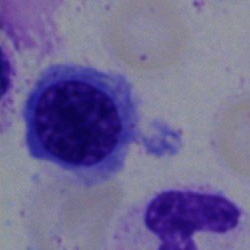Nucleated red cell.